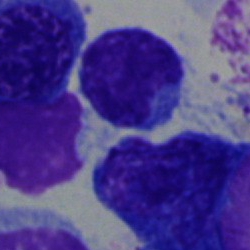
Bone marrow aspirate smear, cell at the center — lymphocyte.